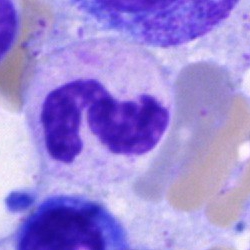
Morphology — segmented neutrophil.